Peripheral blood smear — 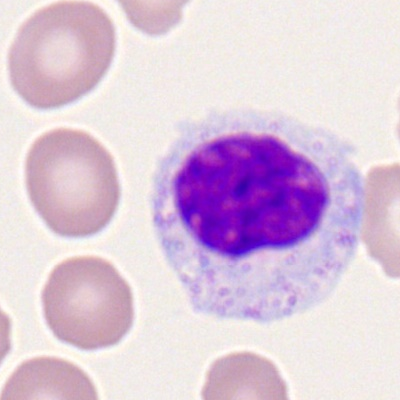
Cell at the center identified as a lymphocyte.